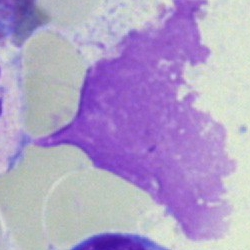 Morphological class = artifact.